Bone marrow smear — 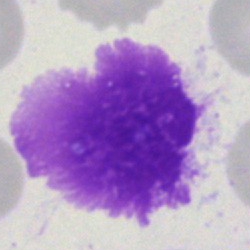
Cell = artifact.